Bone marrow aspirate smear.
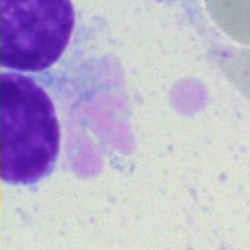 Specimen: bone marrow aspirate smear.
Cell: unidentifiable cell.